Bone marrow aspirate smear:
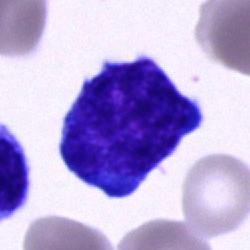Morphological class: blast.